Bone marrow smear
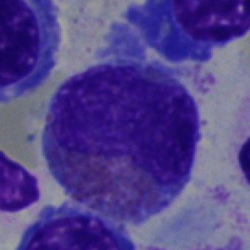Cell at the center identified as an eosinophilic granulocyte.